Brightfield microscopy, 40× oil immersion · 250×250 px · bone marrow smear.
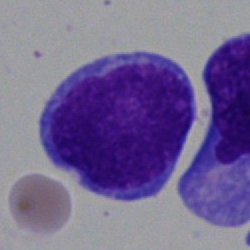Morphology consistent with a blast.